250×250 px · cell of interest centered in the field · bone marrow aspirate smear
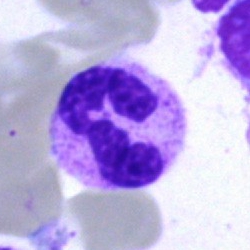

A segmented neutrophil.